Bone marrow aspirate smear — 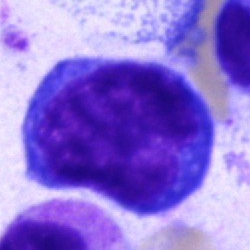 Showing a proerythroblast.